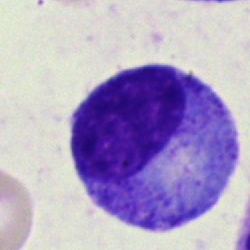 A promyelocyte on a bone marrow smear.